Bone marrow aspirate smear: 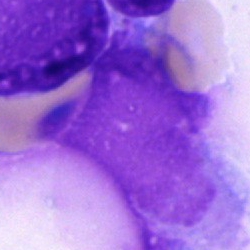Morphology consistent with an artifact.